Peripheral blood film: 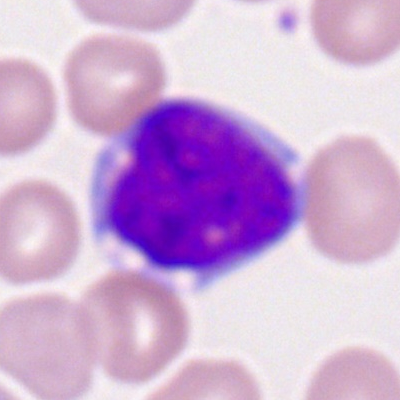 Cell type: myeloid blast.